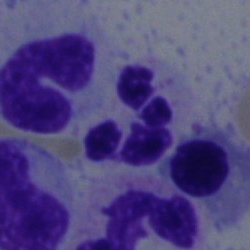 Specimen: bone marrow aspirate smear.
Classification: polymorphonuclear neutrophil.
Lineage: myeloid.